Bone marrow aspirate smear:
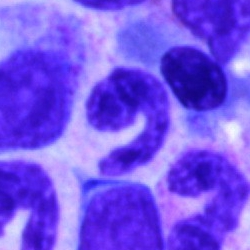
Classification — polymorphonuclear neutrophil.